Bone marrow smear.
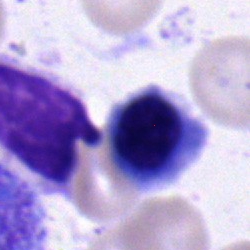

Q: What is shown here?
A: Normoblast.